Bone marrow aspirate smear: 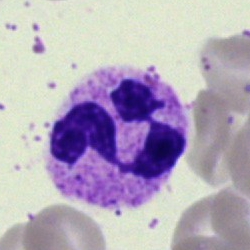Classification — polymorphonuclear neutrophil.